Brightfield, 40× oil-immersion objective. Cropped around one cell. Bone marrow smear.
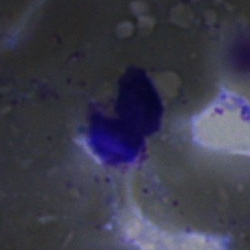 Specimen: bone marrow aspirate smear.
Cell: artefact.